Bone marrow aspirate smear; brightfield microscopy, 40× oil immersion.
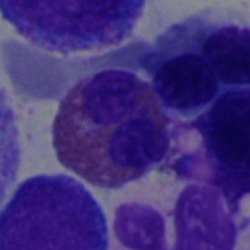Morphology consistent with an eosinophil.